Bone marrow smear; cropped around one cell
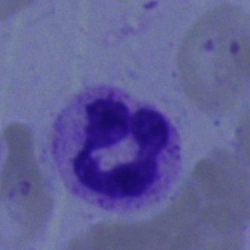Neutrophil (segmented).